Bone marrow smear:
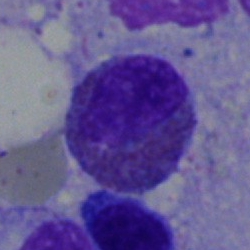
Impression — eosinophil.